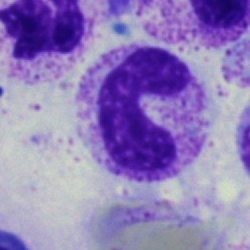Cell type = neutrophil (band).